Bone marrow smear:
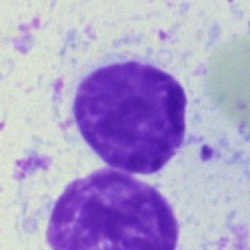Cell type: artefact.